Bone marrow aspirate smear:
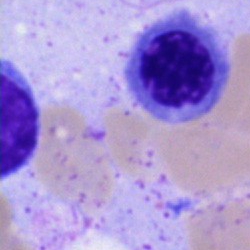 This is a nucleated red blood cell.